Bone marrow aspirate smear · May-Grünwald-Giemsa stain
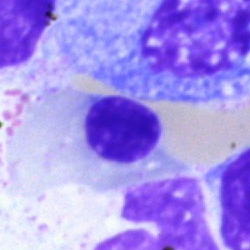This is a nucleated red cell.